Peripheral blood film
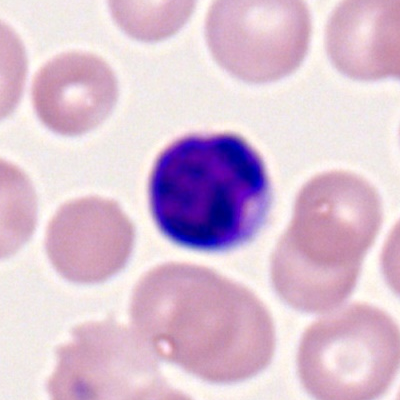 Morphology — lymphocyte.